Bone marrow smear: 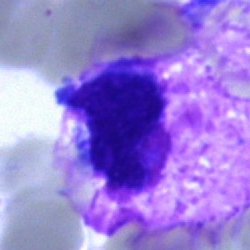

This is an artefact.